Bone marrow aspirate smear:
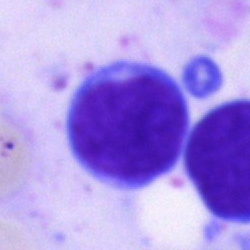

Cell = blast cell.